Peripheral blood smear — 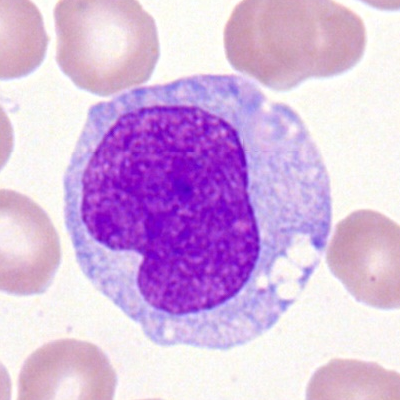 Morphological class — monocyte.